40× objective, oil immersion. Field centered on one cell. Bone marrow aspirate smear — 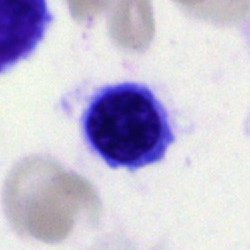
Cell: nucleated red blood cell.